Cell of interest centered in the field. Bone marrow smear. MGG-stained:
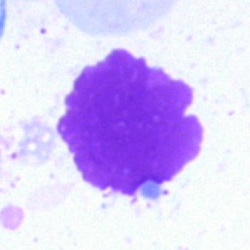

Impression → artefact.